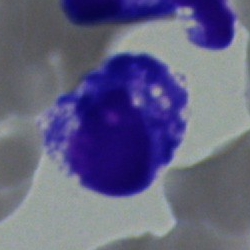
{"cell_type": "blast cell"}